Bone marrow aspirate smear. 40× oil immersion — 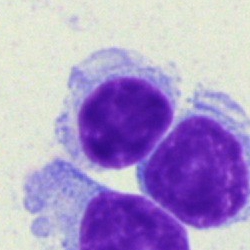 Morphology — lymphocyte.